Cell of interest centered in the field · bone marrow aspirate smear · May-Grünwald-Giemsa/Pappenheim stain — 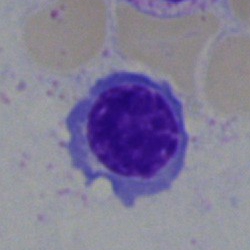

Specimen: bone marrow aspirate smear.
Cell: nucleated red cell.
Lineage: erythroid.